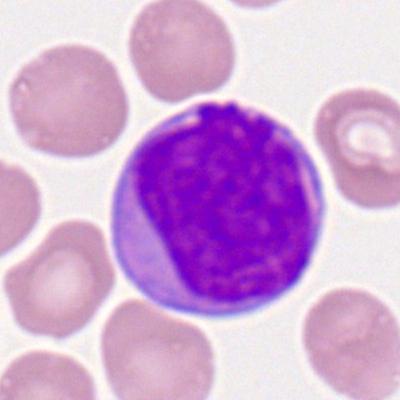Classification — myeloid blast.